May-Grünwald-Giemsa stain; bone marrow aspirate smear:
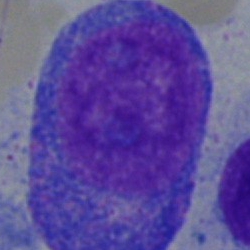
Specimen: bone marrow smear.
Morphological class: promyelocyte.